Bone marrow aspirate smear — 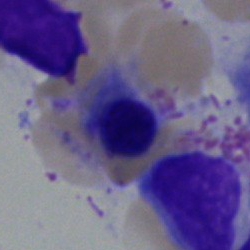Q: What cell is this?
A: It is a nucleated red blood cell.